Bone marrow smear: 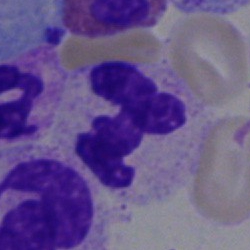
The morphological class is neutrophil (segmented).